Bone marrow smear · field centered on one cell.
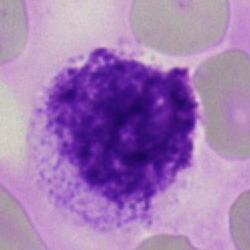 {"cell_type": "artefact"}